Brightfield microscopy, 40× oil immersion · bone marrow smear — 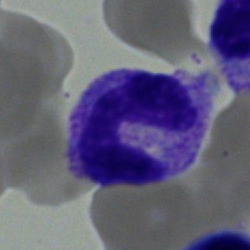The cell shown is a neutrophil (band).